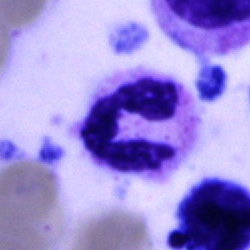
Segmented neutrophil.